Bone marrow aspirate smear: 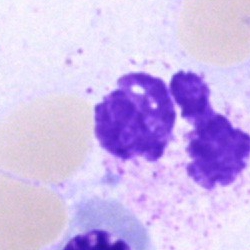The cell shown is a neutrophil (segmented).